Cropped around one cell. Bone marrow smear.
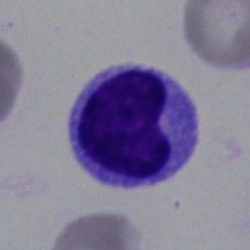 Morphology → lymphocyte.